Brightfield microscopy, 40× oil immersion. Bone marrow smear. Single-cell crop — 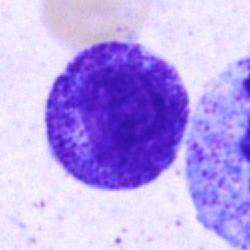Progranulocyte.